Bone marrow aspirate smear
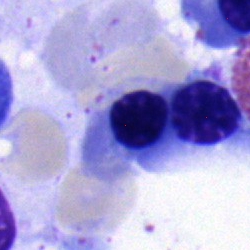

A nucleated red cell.